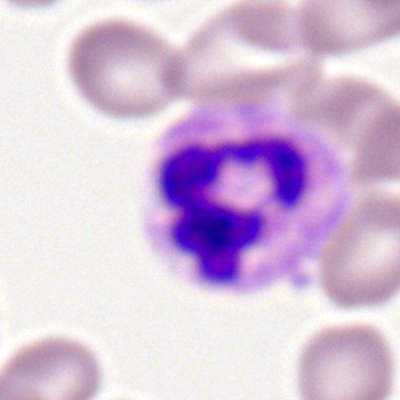
Segmented neutrophil.